Bone marrow smear: 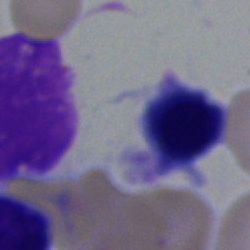 Nucleated red blood cell.